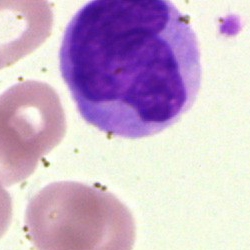 {"cell_type": "monocyte", "lineage": "myeloid"}